Cell of interest centered in the field; bone marrow smear.
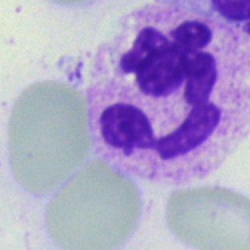The morphological class is polymorphonuclear neutrophil.